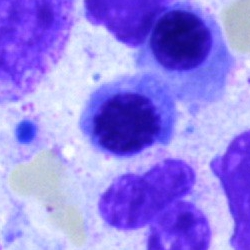

{"cell_type": "erythroblast"}